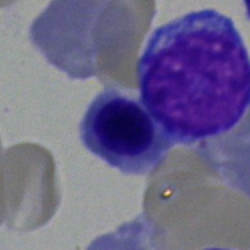

Cell type: erythroblast.